Pappenheim-stained. Bone marrow aspirate smear.
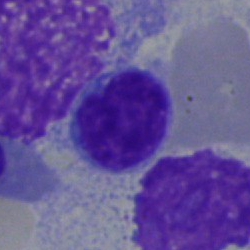

Morphological class: lymphocyte.